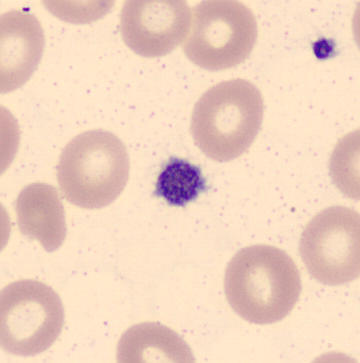
{"cell_type": "thrombocyte"}

Image: MGG-stained; peripheral blood smear.